Field centered on one cell. Brightfield, 40× oil-immersion objective. Bone marrow aspirate smear: 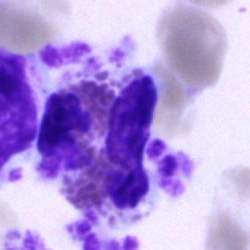Showing an eosinophilic granulocyte.